250 by 250 pixels · bone marrow aspirate smear · brightfield microscopy, 40× oil immersion
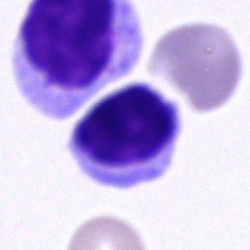 Classification: lymphocyte.